250×250 · bone marrow smear.
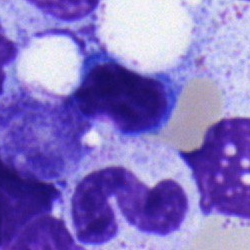

Cell type — segmented neutrophil.